250 by 250 pixels; bone marrow aspirate smear — 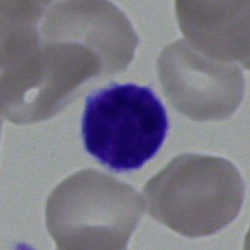 Q: What is the morphological classification of this cell?
A: A lymphocyte.